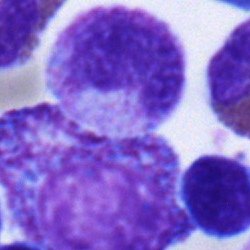 Q: What is shown here?
A: This is a metamyelocyte.